Single-cell crop. Bone marrow smear:
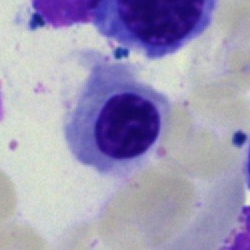
A nucleated red cell.